Bone marrow smear: 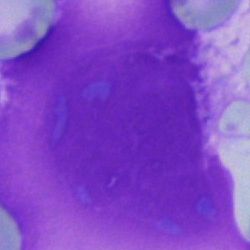
Q: What is shown here?
A: This is an artifact.